Bone marrow smear:
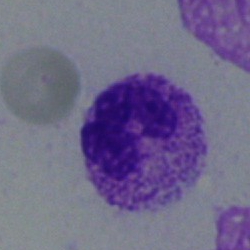 The morphological class is polymorphonuclear neutrophil.